Bone marrow aspirate smear · cell of interest centered in the field: 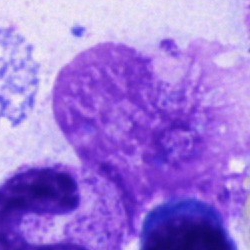 Classification: artefact.